Bone marrow smear.
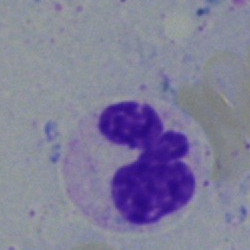

Specimen: bone marrow smear.
Cell type: segmented neutrophil.